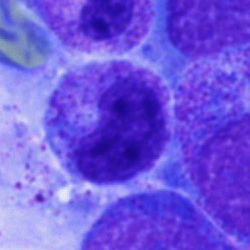 Morphology consistent with a band-form neutrophil.